Bone marrow smear.
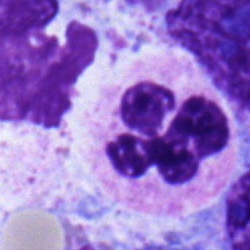 Q: Identify the cell.
A: It is a polymorphonuclear neutrophil.